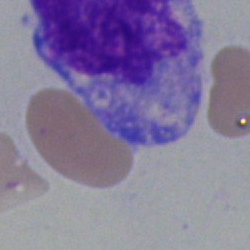 Impression → blast.